Single-cell crop. Bone marrow aspirate smear:
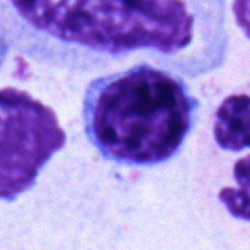 Morphological class — lymphocyte.